Image size 250×250. 40× oil immersion. Bone marrow aspirate smear
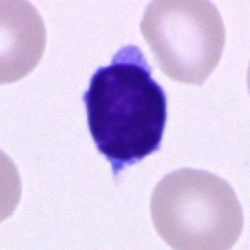Lymphocyte.